Bone marrow smear
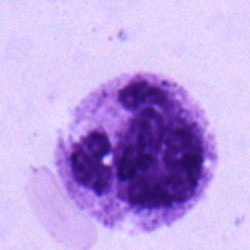 Morphological class = segmented neutrophil.